Peripheral blood film:
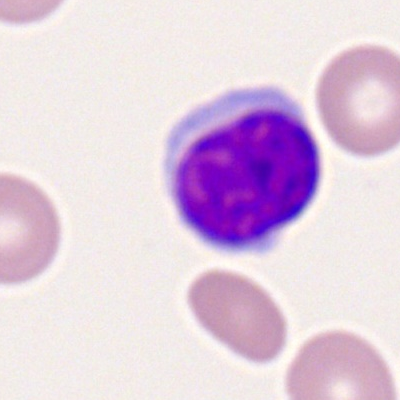

Morphological class: lymphocyte.